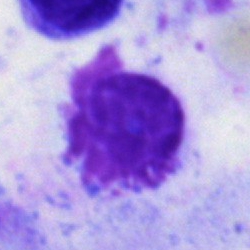

Bone marrow aspirate smear, cell at the center — artifact.